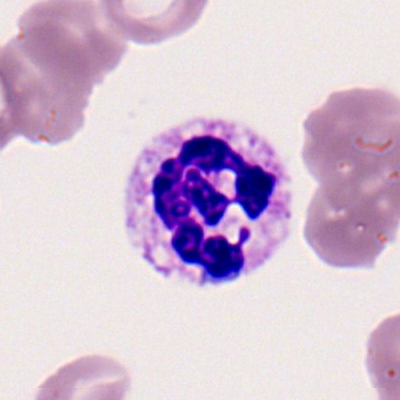

Morphology — polymorphonuclear neutrophil.